250×250 px · bone marrow aspirate smear: 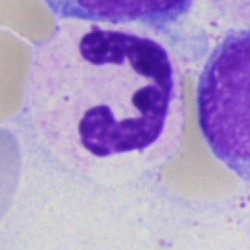

Morphology → neutrophil (segmented).